Brightfield, 40× oil-immersion objective; 250×250; bone marrow smear — 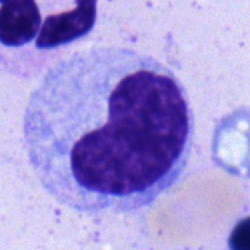Cell at the center identified as a metamyelocyte.